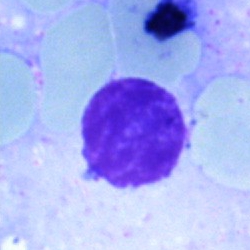Single-cell crop from a bone marrow smear: lymphocyte.